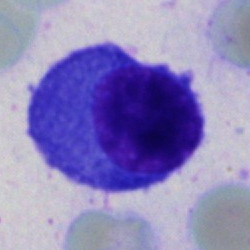

This is a plasma cell.